Bone marrow smear — 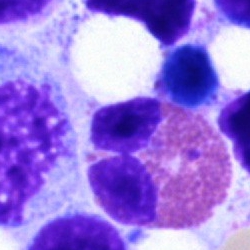This is an eosinophil.